Pappenheim-stained; bone marrow aspirate smear: 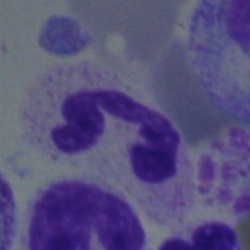 {"cell_type": "segmented neutrophil"}